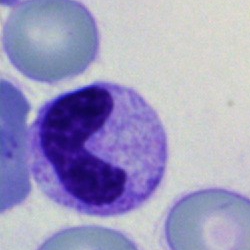

Morphology consistent with a segmented neutrophil.